Peripheral blood smear
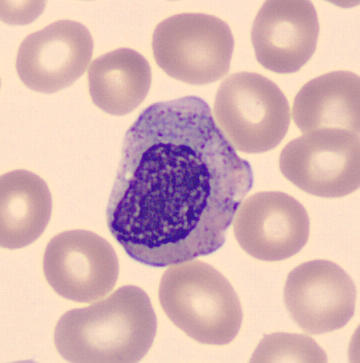
Cell type — myelocyte.